40× oil immersion; bone marrow aspirate smear.
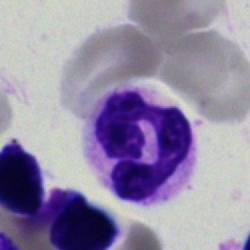

{"cell_type": "neutrophil (segmented)", "lineage": "myeloid"}